Bone marrow aspirate smear — 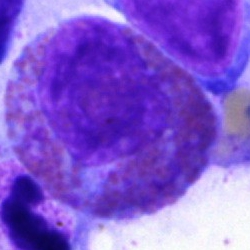Showing an eosinophil.